Peripheral blood film — 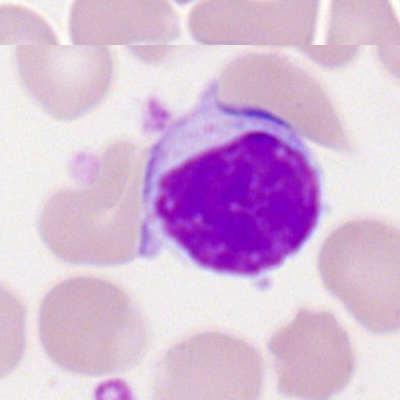
Showing a lymphocyte.